Bone marrow smear · 40× objective, oil immersion · cropped around one cell:
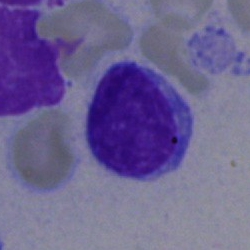 This is a lymphocyte.